Brightfield microscopy, 40× oil immersion. Cell of interest centered in the field. Bone marrow aspirate smear:
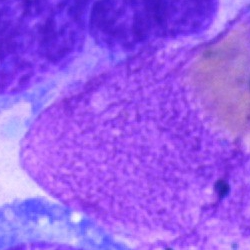An artefact.